Bone marrow aspirate smear:
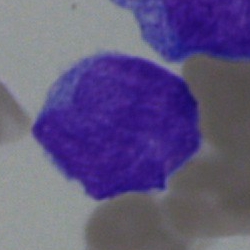 Showing a blast cell.